Bone marrow smear. MGG-stained:
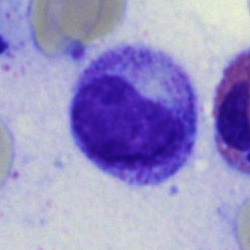Metamyelocyte.